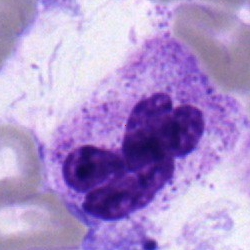

Q: What type of cell is this?
A: A segmented neutrophil.